Peripheral blood smear
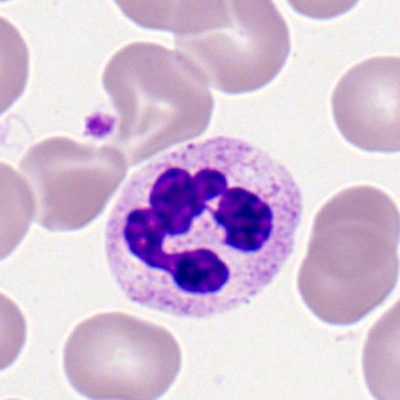 Specimen: peripheral blood film.
Morphological class: segmented neutrophil.
Lineage: myeloid.